Cell of interest centered in the field · peripheral blood smear.
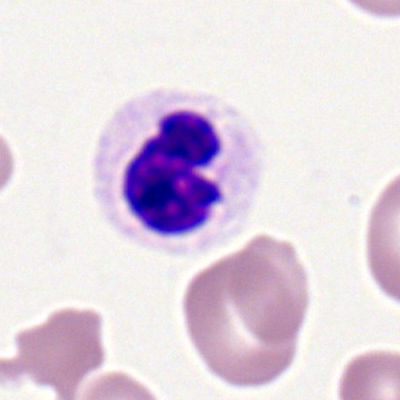 Morphology — segmented neutrophil.